Bone marrow aspirate smear: 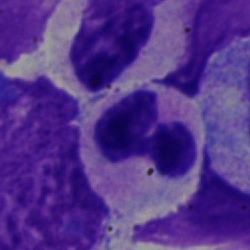This is a polymorphonuclear neutrophil.